Bone marrow smear.
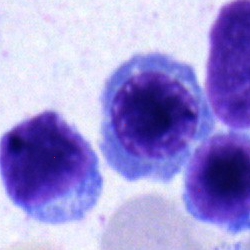
This is a nucleated red blood cell.